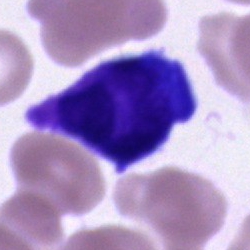

Impression — unidentifiable cell.